250×250 px. Bone marrow smear. 40× objective, oil immersion: 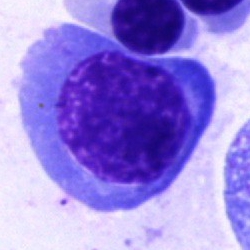{"cell_type": "nucleated red cell"}